Bone marrow smear: 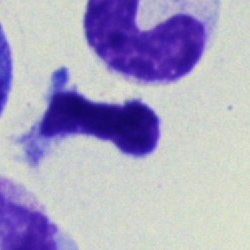 The cell shown is a lymphocyte.